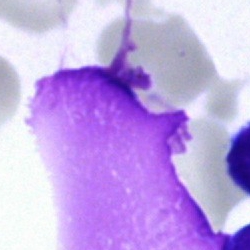An artifact.